Bone marrow aspirate smear: 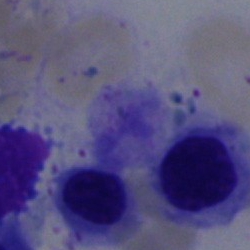

Nucleated red blood cell.